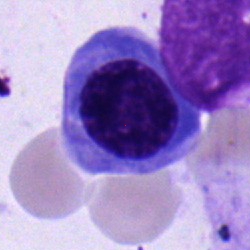{"cell_type": "nucleated red blood cell", "lineage": "erythroid"}